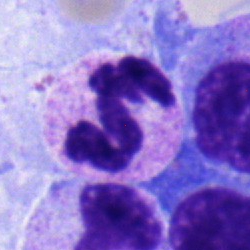
Q: What is shown here?
A: It is a neutrophil (segmented).